May-Grünwald-Giemsa/Pappenheim stain · bone marrow aspirate smear
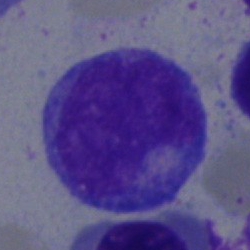 The cell shown is a promyelocyte.